Bone marrow smear. 250×250. 40× objective, oil immersion — 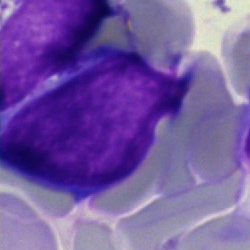Q: Which cell type is shown here?
A: It is a blast.